Bone marrow smear · May-Grünwald-Giemsa/Pappenheim stain:
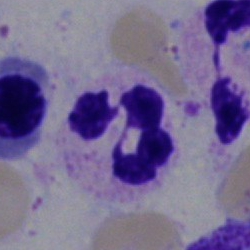
Classification = polymorphonuclear neutrophil.